Cell of interest centered in the field. Image size 250×250. Bone marrow smear:
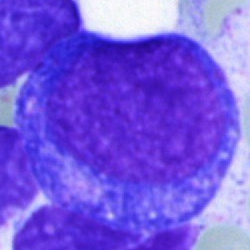
Q: Which cell type is shown here?
A: It is a pronormoblast.